250×250; field centered on one cell; bone marrow smear: 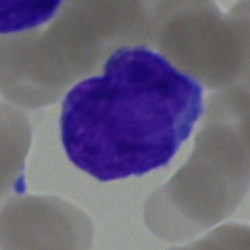Blast cell.